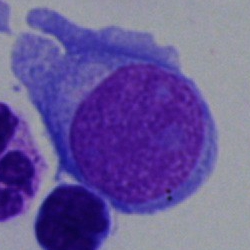 {"cell_type": "blast"}